Bone marrow aspirate smear: 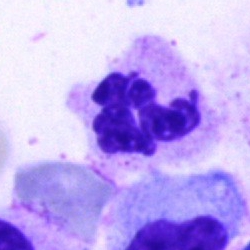Q: What is the morphological classification of this cell?
A: It is a polymorphonuclear neutrophil.